Brightfield, 40× oil-immersion objective. MGG-stained. Bone marrow smear:
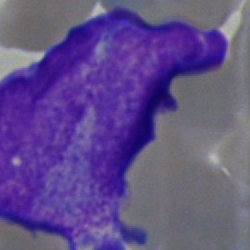
Q: Which cell type is shown here?
A: This is a blast.